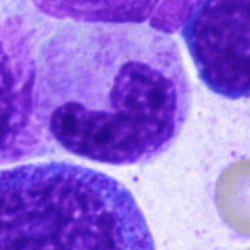
Morphological class = segmented neutrophil.